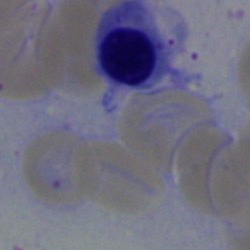
Single-cell crop from a bone marrow smear: nucleated red cell.